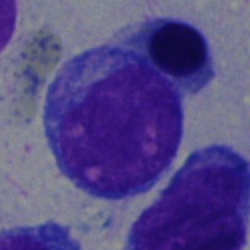
Q: Identify the cell.
A: This is a blast.